Bone marrow aspirate smear — 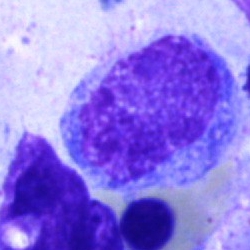Showing an unidentifiable cell.